Bone marrow aspirate smear
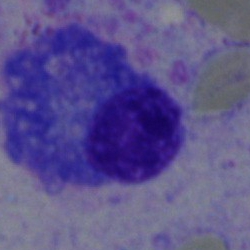Morphology consistent with a plasma cell.